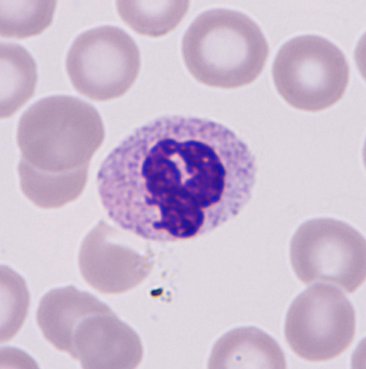Q: What is shown here?
A: Neutrophil.